Single-cell crop · bone marrow smear:
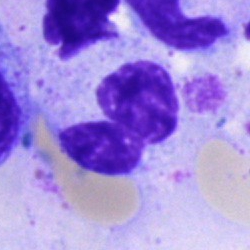
Cell type = segmented neutrophil.